Bone marrow aspirate smear · cell of interest centered in the field.
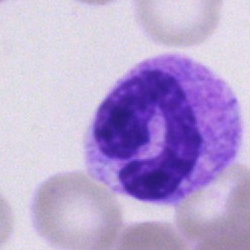 Impression → neutrophil (segmented).